Bone marrow aspirate smear · May-Grünwald-Giemsa/Pappenheim stain.
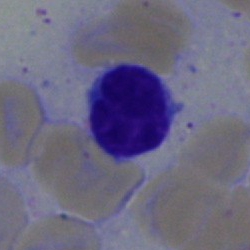
Morphology → lymphocyte.